Bone marrow aspirate smear — 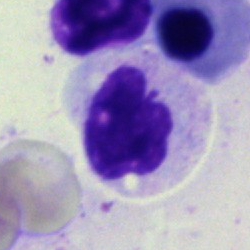 Q: Which cell type is shown here?
A: This is a monocyte.